250×250. Bone marrow aspirate smear: 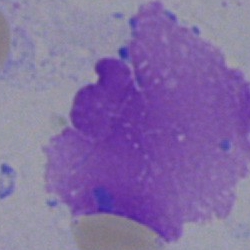This is an artifact.